May-Grünwald-Giemsa stain; bone marrow aspirate smear.
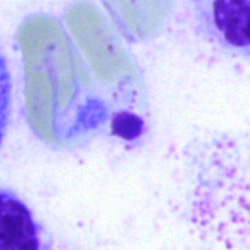 Morphology → artifact.